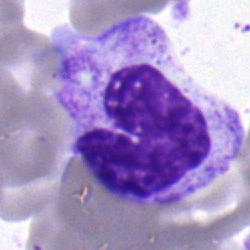 Cell type = neutrophil (band).